Peripheral blood smear:
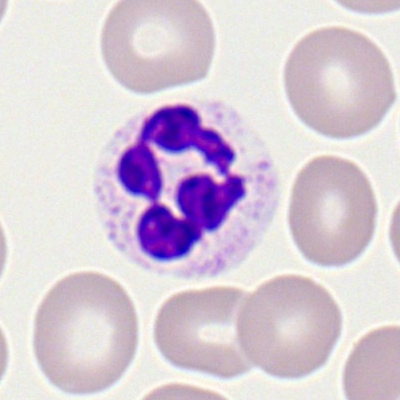 Morphological class = neutrophil (segmented).